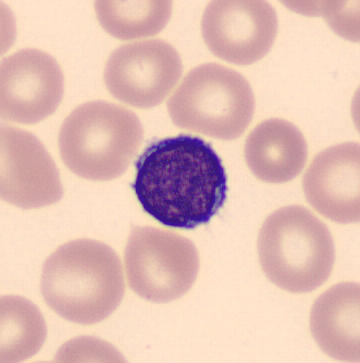

Peripheral blood film; 360 by 363 pixels. Impression — lymphocyte.